Bone marrow smear: 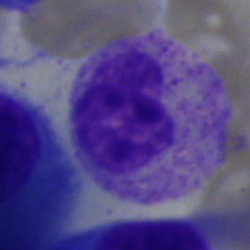 Metamyelocyte.